Bone marrow aspirate smear — 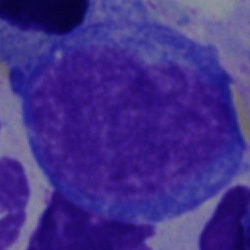
Showing a proerythroblast.